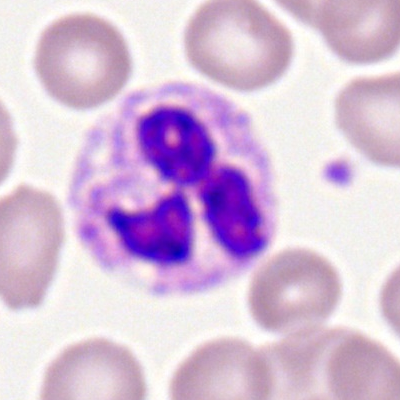The cell shown is a segmented neutrophil.